Cell of interest centered in the field; 40× objective, oil immersion; bone marrow smear
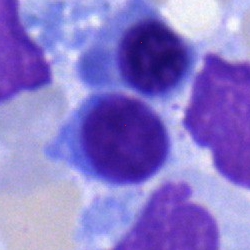

The cell shown is a lymphocyte.